Single-cell crop · bone marrow smear
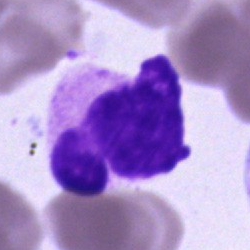 Specimen: bone marrow aspirate smear.
Classification: segmented neutrophil.
Lineage: myeloid.